Peripheral blood film
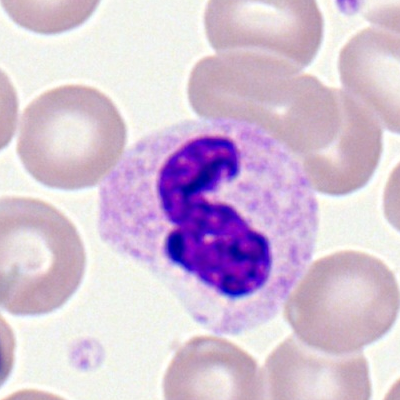 Cell type: polymorphonuclear neutrophil.